Bone marrow aspirate smear; image size 250×250; single-cell crop: 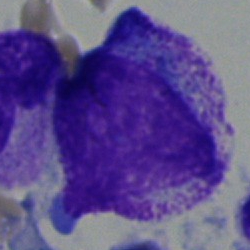
Showing a progranulocyte.